40× objective, oil immersion · Pappenheim-stained · bone marrow aspirate smear — 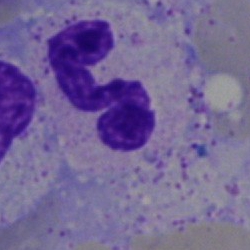 Morphology — segmented neutrophil.